100× oil immersion; peripheral blood film — 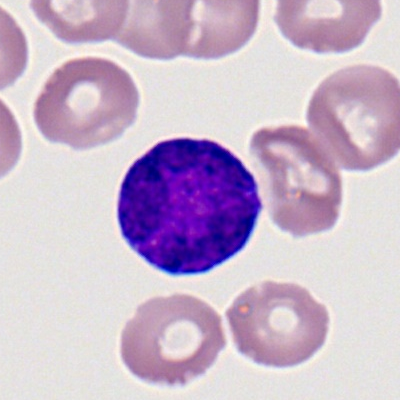
Specimen: peripheral blood film.
Morphological class: typical lymphocyte.